40× objective, oil immersion. Bone marrow aspirate smear. Field centered on one cell — 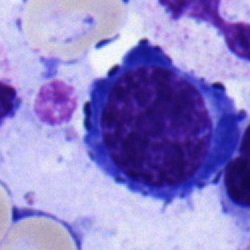

Q: What is shown here?
A: It is a normoblast.